Bone marrow smear · 250×250 px: 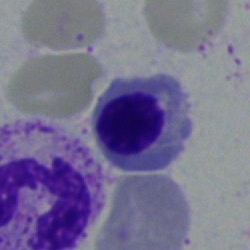

Morphological class: normoblast.